Bone marrow aspirate smear:
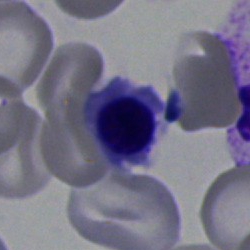This is a nucleated red blood cell.